Bone marrow smear — 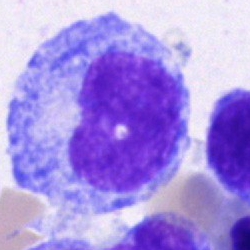 Cell type — progranulocyte.